Brightfield microscopy, 40× oil immersion; bone marrow smear:
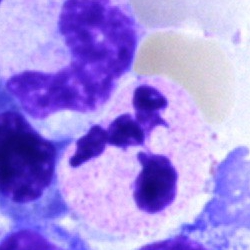 Specimen: bone marrow smear.
Morphological class: neutrophil (segmented).
Lineage: myeloid.